Bone marrow smear.
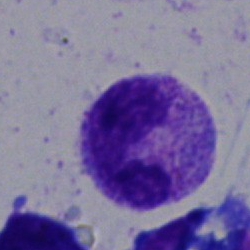
Cell at the center identified as a segmented neutrophil.